May-Grünwald-Giemsa/Pappenheim stain · bone marrow smear:
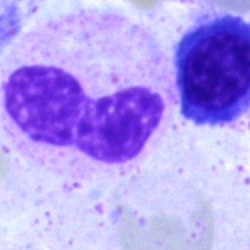 Morphology — band-form neutrophil.